250×250. Bone marrow aspirate smear. 40× objective, oil immersion.
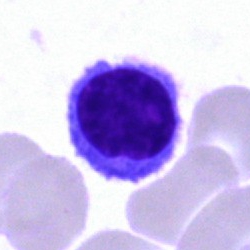 The cell shown is a lymphocyte.